250 by 250 pixels. Bone marrow aspirate smear
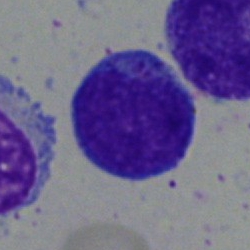

Q: What cell is this?
A: A blast.